Peripheral blood film; M8 digital microscope (Precipoint), 100× oil immersion
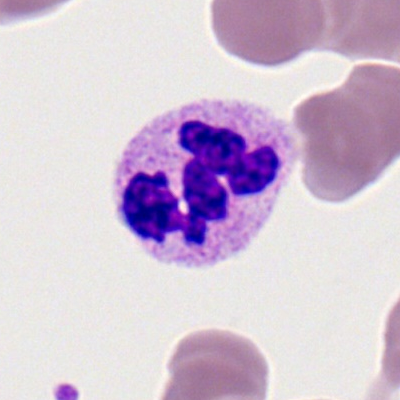
{"cell_type": "segmented neutrophil", "lineage": "myeloid"}